Bone marrow smear. 250×250.
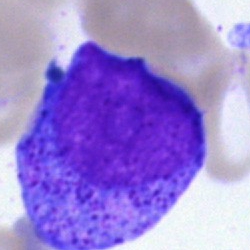 Progranulocyte.